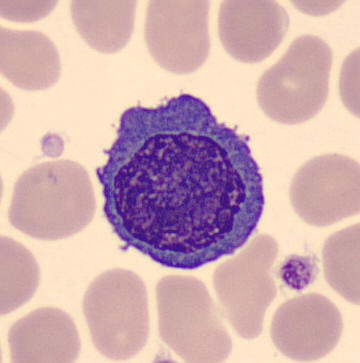Peripheral blood smear; automated cell imaging (CellaVision DM96).
Showing a monocyte.